Bone marrow aspirate smear:
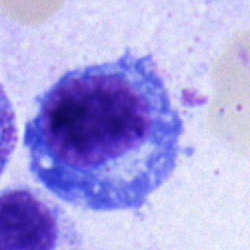Q: Which cell type is shown here?
A: This is a plasma cell.